Bone marrow smear:
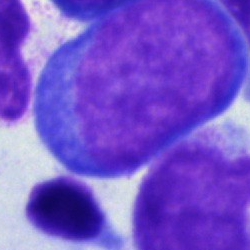This is a blast cell.